Bone marrow smear
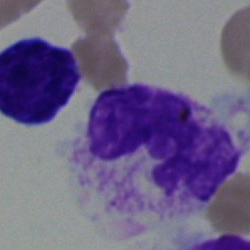Q: What type of cell is this?
A: This is a segmented neutrophil.